Bone marrow aspirate smear; cropped around one cell:
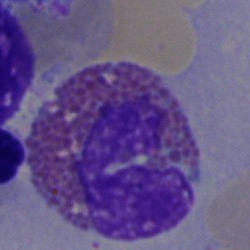

This is an eosinophilic granulocyte.